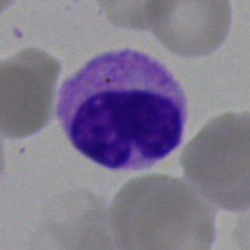
Morphology consistent with an unidentifiable cell.